250 by 250 pixels; bone marrow smear:
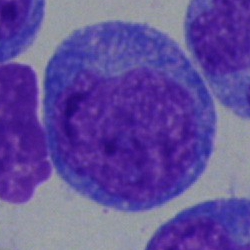

Cell type: blast.